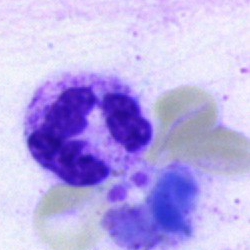

Impression → polymorphonuclear neutrophil.